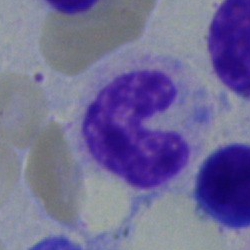

{"cell_type": "band neutrophil"}